MGG stain. Peripheral blood smear: 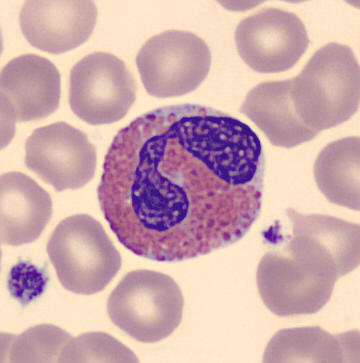Q: Which cell type is shown here?
A: It is an eosinophilic granulocyte.